Bone marrow smear — 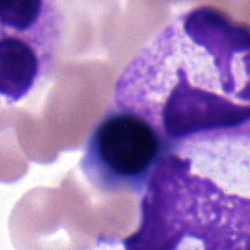{"cell_type": "normoblast", "lineage": "erythroid"}